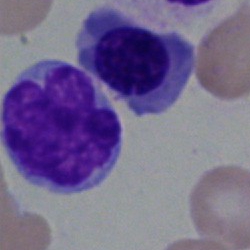Showing a lymphocyte.